40× objective, oil immersion. Bone marrow smear
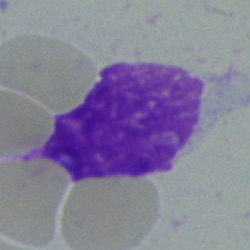

Cell = artifact.